Cropped around one cell · peripheral blood film.
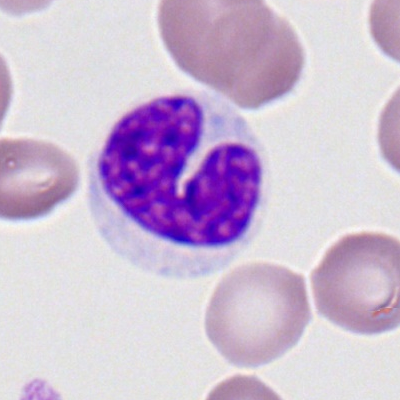

The classification is monocyte.